Bone marrow smear — 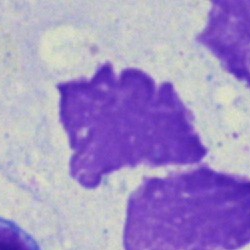
Impression → artifact.